MGG-stained. Bone marrow aspirate smear.
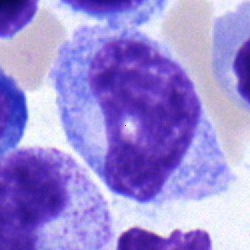 Morphological class — monocyte.